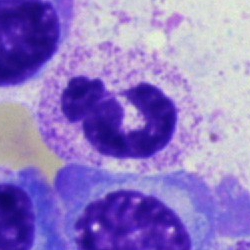
Cell type = neutrophil (segmented).